Bone marrow aspirate smear · brightfield, 40× oil-immersion objective · image size 250×250 — 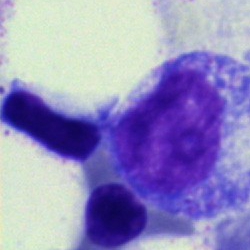 {"cell_type": "progranulocyte"}